Bone marrow smear · 250×250 px
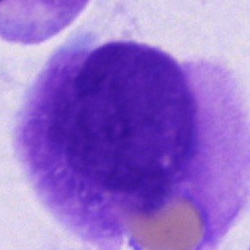
Morphology consistent with an artefact.